Bone marrow smear.
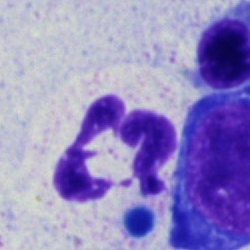

Morphology — polymorphonuclear neutrophil.